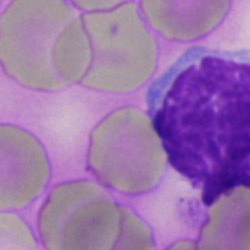 Morphological class: artifact.